Cell of interest centered in the field. Bone marrow smear. 250×250 px:
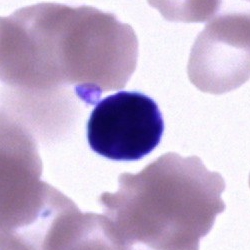Showing an unidentifiable cell.